Brightfield microscopy, 40× oil immersion · bone marrow aspirate smear
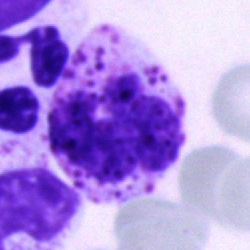Specimen: bone marrow aspirate smear.
Morphological class: basophil.
Lineage: myeloid.